Bone marrow aspirate smear: 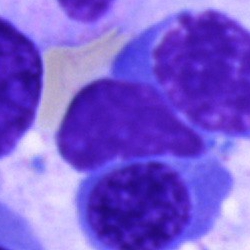 Specimen: bone marrow aspirate smear.
Morphological class: unidentifiable cell.